250×250 px. Bone marrow aspirate smear. 40× objective, oil immersion — 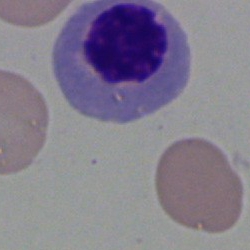

Q: What cell is this?
A: It is an erythroblast.